Bone marrow smear. 250×250 px.
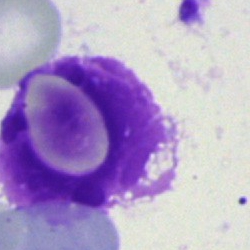
Specimen: bone marrow aspirate smear.
Cell: artifact.